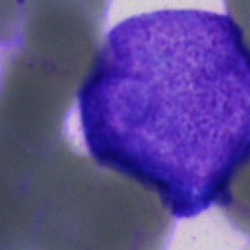 Specimen: bone marrow aspirate smear.
Classification: blast cell.